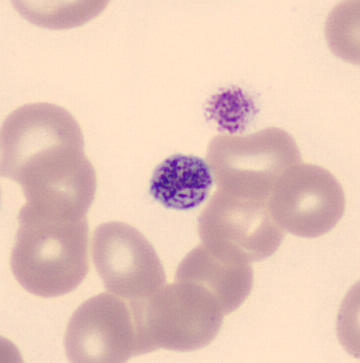

Peripheral blood smear.
Showing a thrombocyte.